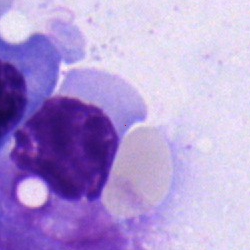
Bone marrow smear showing a lymphocyte.